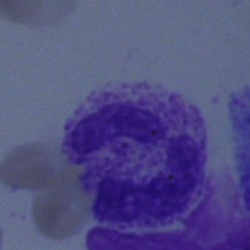 Morphology — segmented neutrophil.